Bone marrow smear. Image size 250×250:
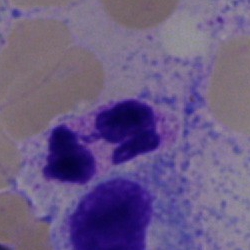Cell type: neutrophil (segmented).